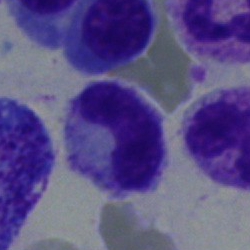Morphology → stab cell.